Bone marrow aspirate smear · MGG-stained
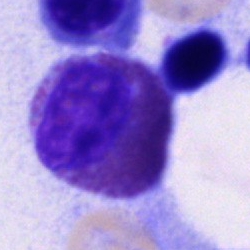 This is an eosinophil.